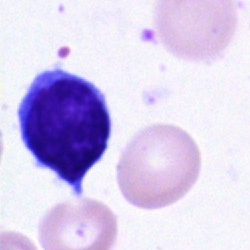Impression — lymphocyte.